Bone marrow aspirate smear: 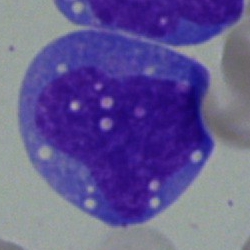
A monocyte.